Bone marrow smear · MGG-stained — 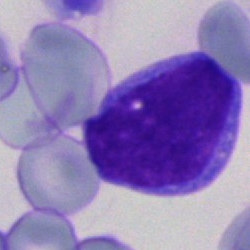

This is a blast cell.